Brightfield, 40× oil-immersion objective · MGG-stained · bone marrow smear.
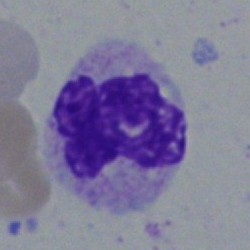Cell at the center identified as a segmented neutrophil.